250×250; bone marrow aspirate smear: 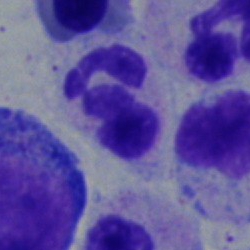
Cell: polymorphonuclear neutrophil.